Bone marrow aspirate smear; brightfield microscopy, 40× oil immersion
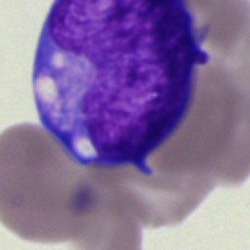

Morphological class — blast.